Bone marrow smear.
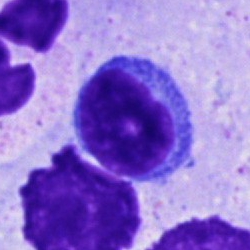This is a lymphocyte.